Cell of interest centered in the field. Pappenheim-stained. Bone marrow smear — 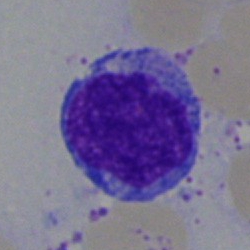 Impression — lymphocyte.